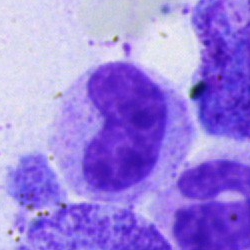 Morphological class = neutrophil (band).